MGG-stained; bone marrow smear
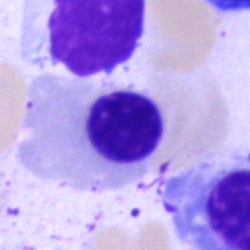
Q: Which cell type is shown here?
A: It is a normoblast.